Bone marrow aspirate smear — 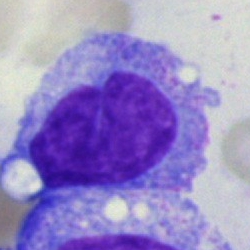 This is a monocyte.